40× oil immersion. Bone marrow aspirate smear:
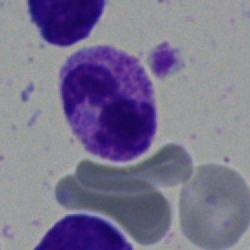Q: What is shown here?
A: A polymorphonuclear neutrophil.